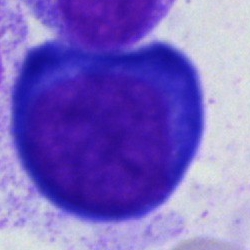

Specimen: bone marrow aspirate smear.
Cell type: proerythroblast.
Lineage: erythroid.